Bone marrow aspirate smear. Field centered on one cell — 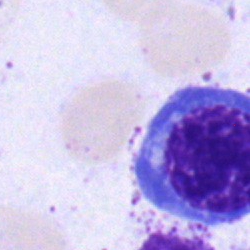This is an erythroblast.